Bone marrow smear — 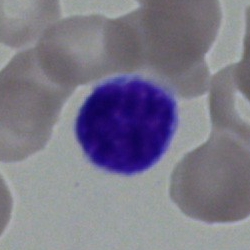{"cell_type": "lymphocyte", "lineage": "lymphoid"}